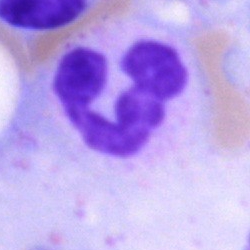 This is a segmented neutrophil.